Bone marrow aspirate smear: 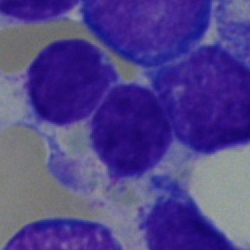
Cell type — lymphocyte.